Bone marrow aspirate smear; image size 250×250: 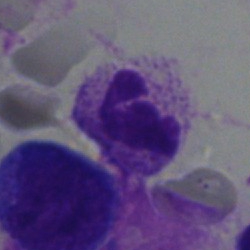Impression — neutrophil (segmented).